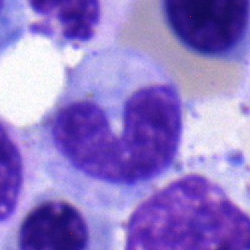Classification = band-form neutrophil.